Bone marrow aspirate smear:
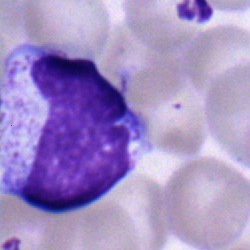 The classification is metamyelocyte.